Bone marrow aspirate smear. May-Grünwald-Giemsa/Pappenheim stain
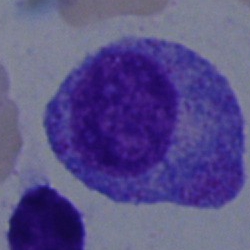 {"cell_type": "progranulocyte", "lineage": "myeloid"}